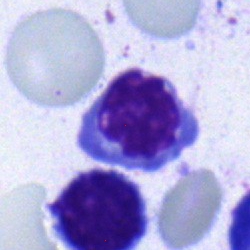
Specimen: bone marrow aspirate smear.
Morphological class: nucleated red blood cell.
Lineage: erythroid.